May-Grünwald-Giemsa stain; bone marrow smear; single-cell crop: 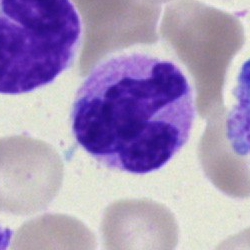Impression — band-form neutrophil.